Bone marrow smear. Single-cell crop. 250×250: 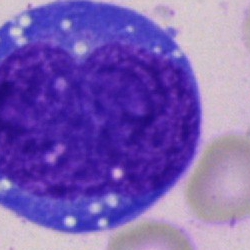

Q: What is the morphological classification of this cell?
A: Blast.